Bone marrow smear. 250×250
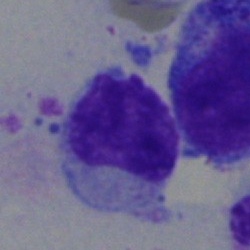

Classification = lymphocyte.